Bone marrow aspirate smear:
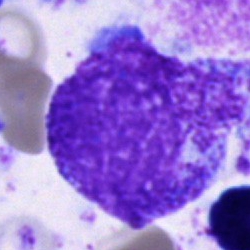 Morphology consistent with an artifact.